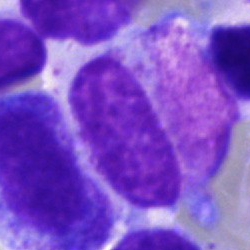The cell is cell not matching the other categories.